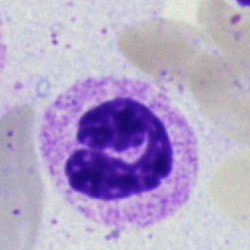

Specimen: bone marrow smear.
Cell: neutrophil (segmented).
Lineage: myeloid.